Bone marrow aspirate smear
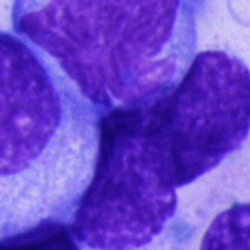 Morphology — unidentifiable cell.